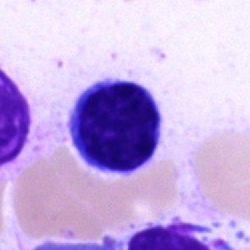Impression → lymphocyte.